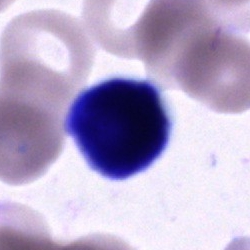 Morphology consistent with an unidentifiable cell.